Bone marrow smear: 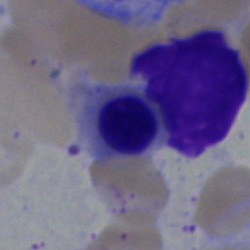 Specimen: bone marrow aspirate smear.
Cell: nucleated red blood cell.
Lineage: erythroid.